Bone marrow aspirate smear:
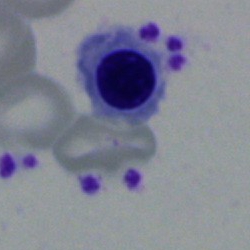

Impression → nucleated red blood cell.